Bone marrow aspirate smear; brightfield microscopy, 40× oil immersion; 250×250 px
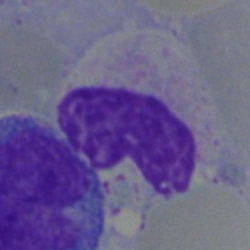 A stab cell.